Bone marrow smear
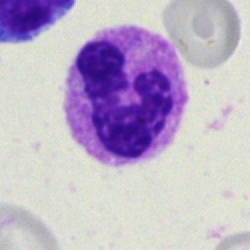 Q: What type of cell is this?
A: Neutrophil (segmented).